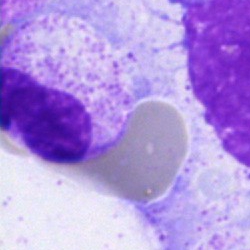Morphological class: stab cell.